Single-cell crop; bone marrow smear: 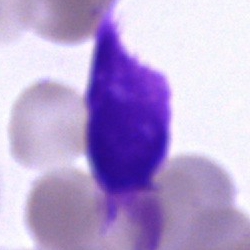 Q: What is shown here?
A: This is an artifact.